Bone marrow aspirate smear; field centered on one cell: 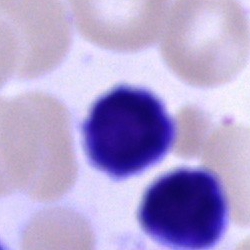 Cell type — lymphocyte.